Bone marrow smear; Pappenheim-stained; 250 by 250 pixels
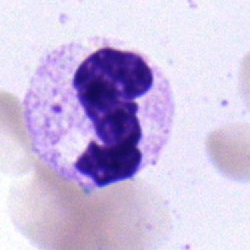
Specimen: bone marrow smear.
Classification: polymorphonuclear neutrophil.
Lineage: myeloid.